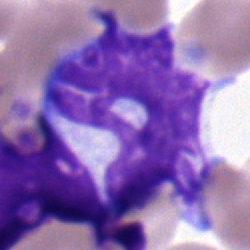Single-cell crop from a bone marrow smear: monocyte.